Bone marrow smear — 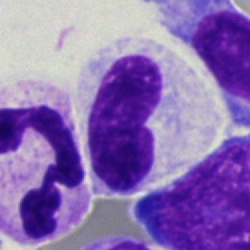

Q: What type of cell is this?
A: Segmented neutrophil.